Bone marrow smear; single-cell crop: 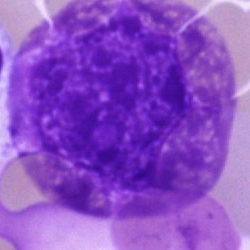
The morphological class is artefact.